Bone marrow aspirate smear — 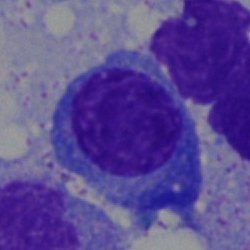Specimen: bone marrow smear.
Cell type: plasmacyte.
Lineage: lymphoid.